Brightfield microscopy, 40× oil immersion. Bone marrow smear:
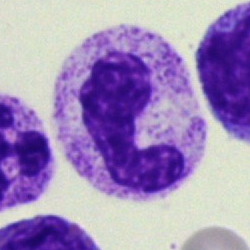 Morphological class: neutrophil (band).